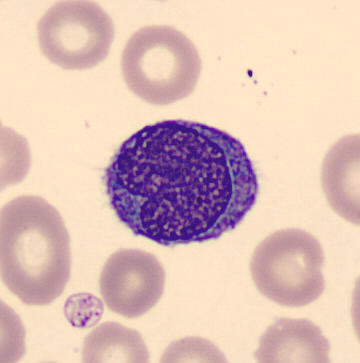

Cell = monocyte.
Peripheral blood film.